Bone marrow smear
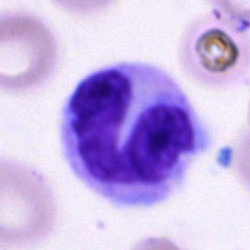Morphological class: monocyte.